250×250 · bone marrow aspirate smear — 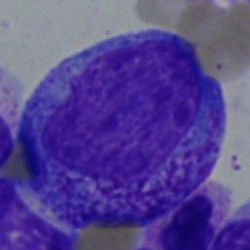

Cell at the center identified as a promyelocyte.